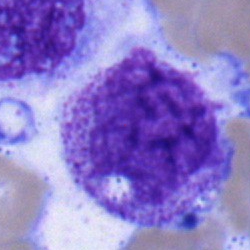 Classification: myelocyte.